Bone marrow smear — 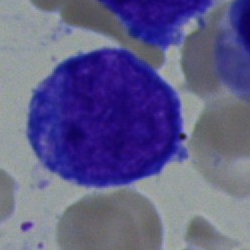

Cell at the center identified as a progranulocyte.